Bone marrow smear:
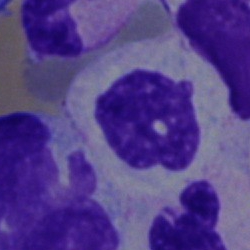Showing a neutrophil (segmented).